Bone marrow aspirate smear
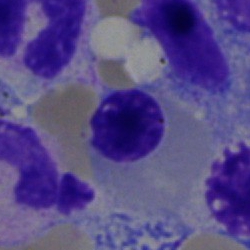
Q: Identify the cell.
A: An erythroblast.